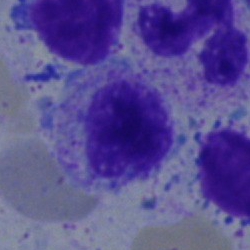Specimen: bone marrow smear.
Morphological class: myelocyte.